250×250 px; bone marrow aspirate smear; 40× oil immersion — 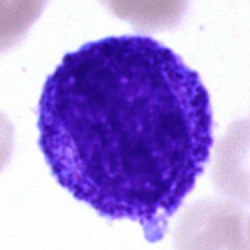A progranulocyte.